Bone marrow smear.
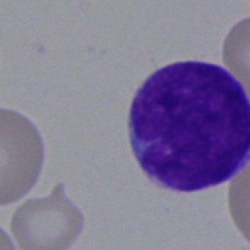

Morphology consistent with a blast.